Bone marrow aspirate smear:
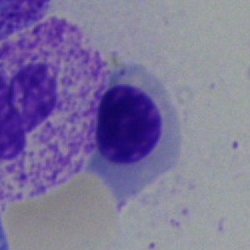
The classification is nucleated red cell.